Bone marrow aspirate smear.
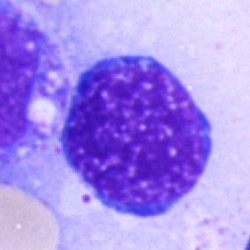

This is a normoblast.